Bone marrow aspirate smear
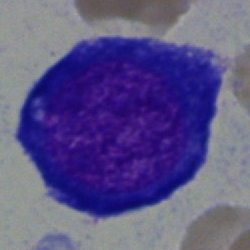
Proerythroblast.